Bone marrow smear — 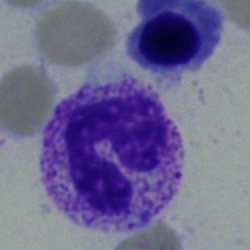
Showing a neutrophil (band).